CellaVision DM96. Peripheral blood film.
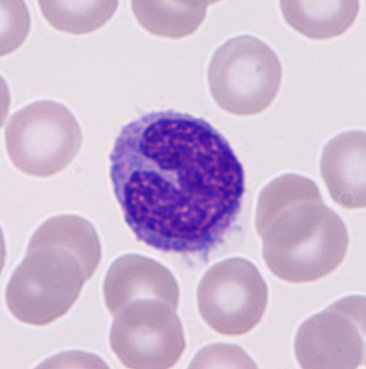Specimen: peripheral blood smear.
Cell type: monocyte.